Bone marrow smear. MGG-stained. Cropped around one cell:
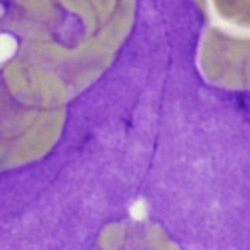

{"cell_type": "artifact"}